400 by 400 pixels; peripheral blood film.
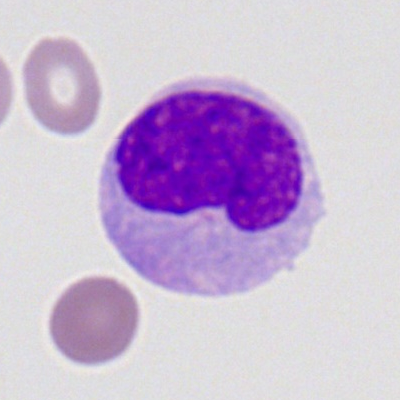 Cell type = lymphocyte.